Bone marrow smear — 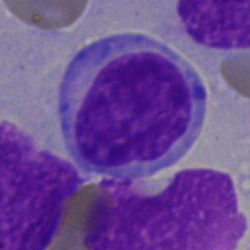Morphology → blast cell.